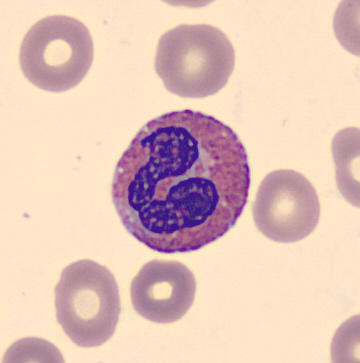 Q: What is the morphological classification of this cell?
A: An eosinophil.